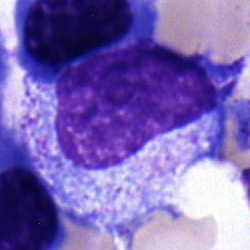Morphology → metamyelocyte.